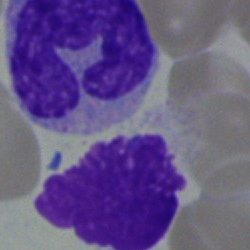A monocyte.